Bone marrow smear · cropped around one cell.
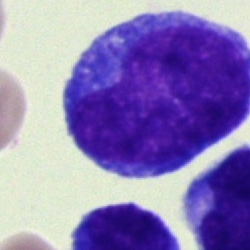
Blast.